Bone marrow smear — 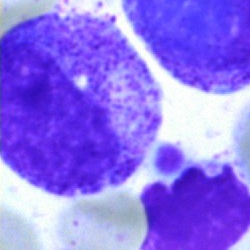Morphological class — myelocyte.